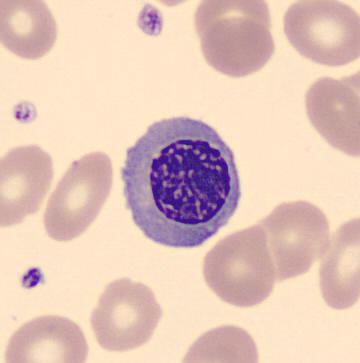Morphology consistent with a nucleated red cell. Preparation: Peripheral blood film.